250×250. Bone marrow smear. 40× objective, oil immersion — 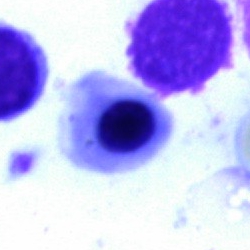

A nucleated red blood cell.